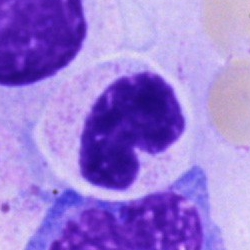
Morphology consistent with an unidentifiable cell.